Bone marrow aspirate smear.
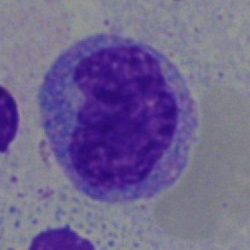 Monocyte.